Peripheral blood film.
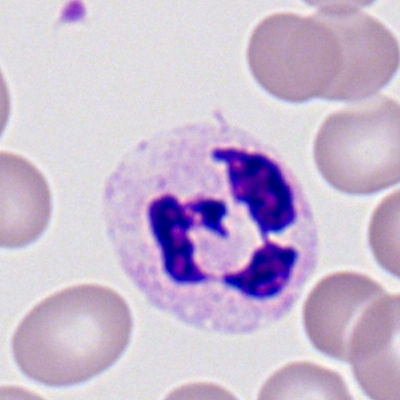 Cell type — polymorphonuclear neutrophil.